Bone marrow smear; 250×250
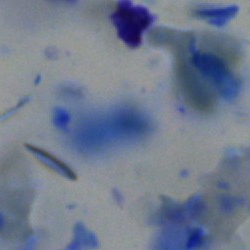 Impression → artifact.